40× oil immersion; 250×250; bone marrow smear.
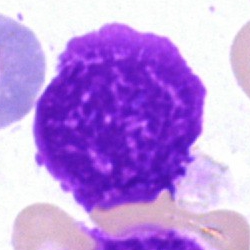Artefact.